Peripheral blood film
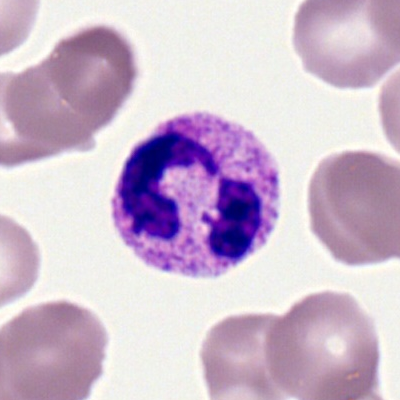
Cell at the center identified as a neutrophil (segmented).